Brightfield, 40× oil-immersion objective · 250×250 · bone marrow smear — 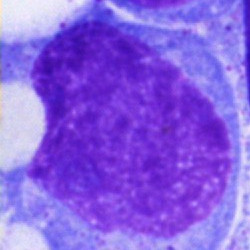Q: Identify the cell.
A: It is a blast.